Bone marrow aspirate smear; May-Grünwald-Giemsa/Pappenheim stain — 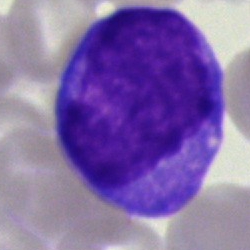

The cell is blast.